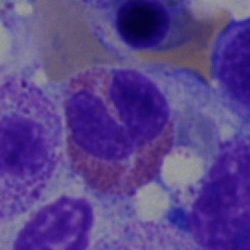
Classification — eosinophilic granulocyte.